Bone marrow smear; brightfield microscopy, 40× oil immersion:
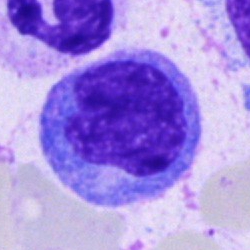

This is a monocyte.